Brightfield, 40× oil-immersion objective · May-Grünwald-Giemsa stain · bone marrow smear.
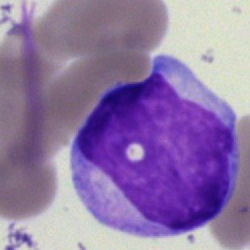

Cell — blast.